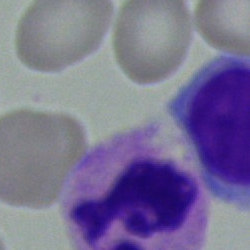

Impression — polymorphonuclear neutrophil.